Bone marrow aspirate smear
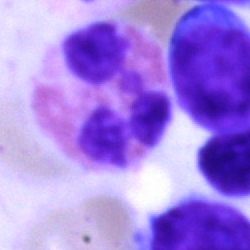

Specimen: bone marrow smear.
Cell type: eosinophil.